Bone marrow smear.
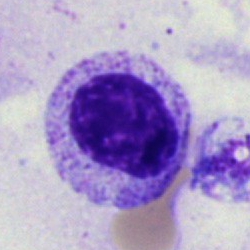 Morphological class: myelocyte.